Cell of interest centered in the field; bone marrow aspirate smear:
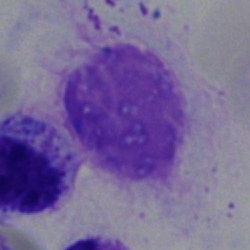 Artefact.